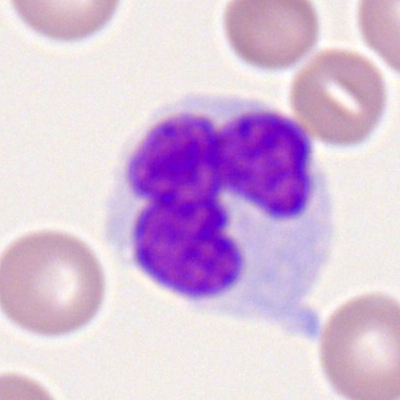

Q: What is shown here?
A: Monocyte.